Bone marrow aspirate smear: 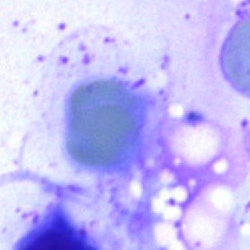
{"cell_type": "artifact"}